May-Grünwald-Giemsa/Pappenheim stain; 250×250 px; bone marrow smear:
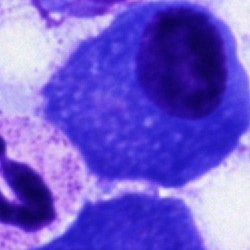
This is a plasmacyte.